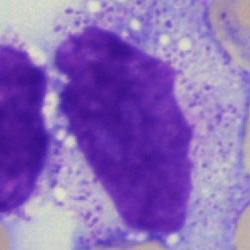
Morphological class = artefact.